CellaVision DM96 digital cell image; peripheral blood film
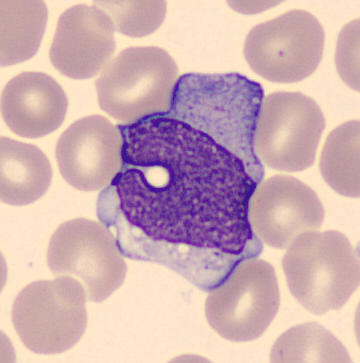
Specimen: peripheral blood film.
Classification: monocyte.
Lineage: myeloid.